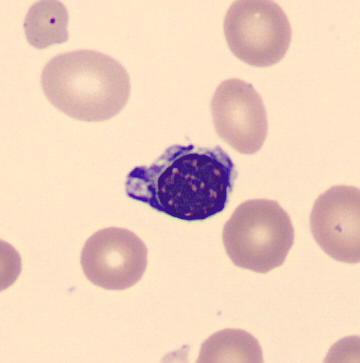

Peripheral blood film.
Showing a normoblast.